Bone marrow smear. Cell of interest centered in the field.
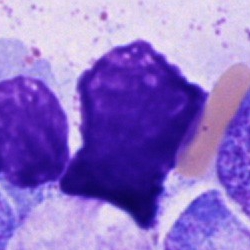Cell at the center identified as an artefact.